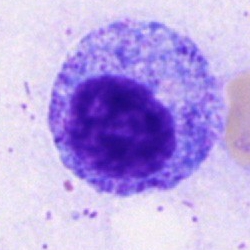

Cell at the center identified as a promyelocyte.